Bone marrow smear. 40× objective, oil immersion. Pappenheim-stained
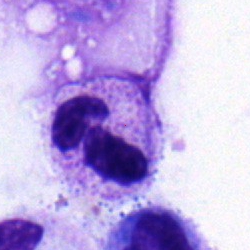
Morphology consistent with a neutrophil (segmented).